Bone marrow smear
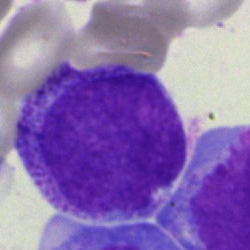
This is a blast cell.